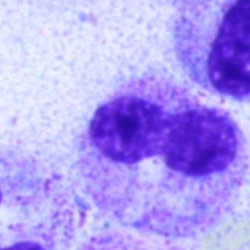Q: What is the morphological classification of this cell?
A: It is a polymorphonuclear neutrophil.